Bone marrow smear. Brightfield, 40× oil-immersion objective. Cropped around one cell: 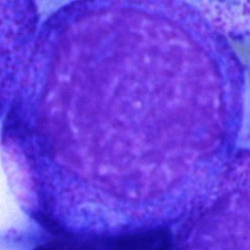
Cell type = promyelocyte.